250 by 250 pixels. Bone marrow smear:
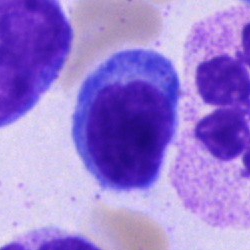Impression — lymphocyte.